Bone marrow smear · MGG-stained — 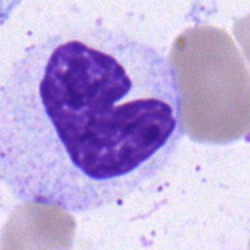 Cell at the center identified as a metamyelocyte.